Bone marrow smear; cropped around one cell.
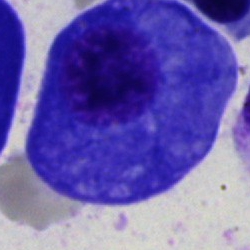
This is a plasmacyte.